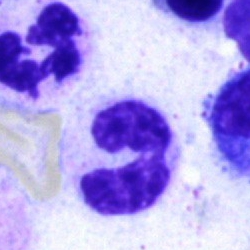The cell is polymorphonuclear neutrophil.